Bone marrow smear
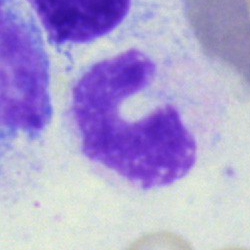 Q: Which cell type is shown here?
A: A polymorphonuclear neutrophil.